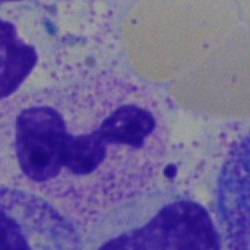
Single-cell crop from a bone marrow smear: polymorphonuclear neutrophil.